Peripheral blood film: 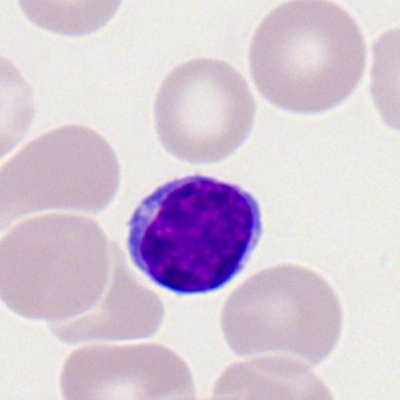Lymphocyte.